Image size 360×363; peripheral blood film: 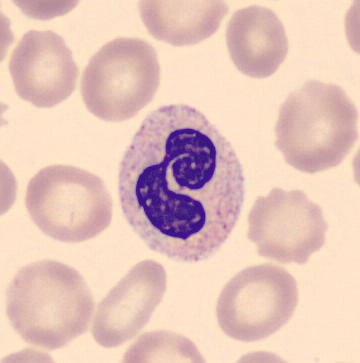Specimen: peripheral blood smear.
Morphological class: polymorphonuclear neutrophil.
Lineage: myeloid.